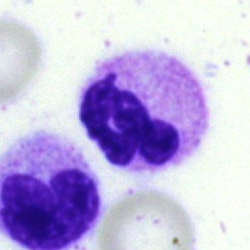
The classification is polymorphonuclear neutrophil.